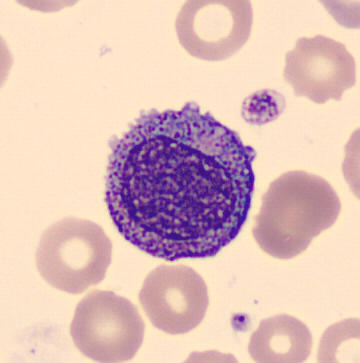
Cell type = promyelocyte. Cropped around one cell. MGG-stained. Peripheral blood film.